Bone marrow aspirate smear; image size 250×250
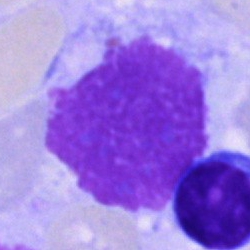 Classification = artefact.